Bone marrow smear: 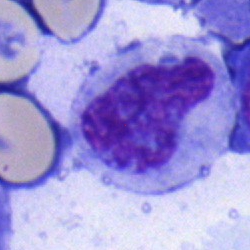
Classification = metamyelocyte.